250×250 px; bone marrow aspirate smear:
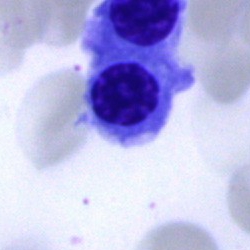 Q: What is shown here?
A: This is a normoblast.